Bone marrow aspirate smear:
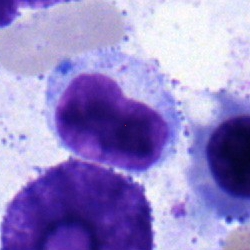Specimen: bone marrow aspirate smear.
Classification: lymphocyte.
Lineage: lymphoid.